Bone marrow aspirate smear.
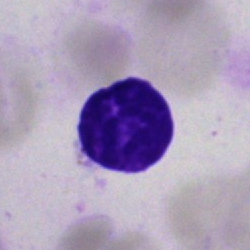

Impression → lymphocyte.